Bone marrow aspirate smear: 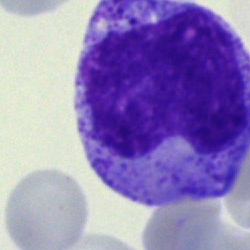The cell shown is a promyelocyte.